Bone marrow smear — 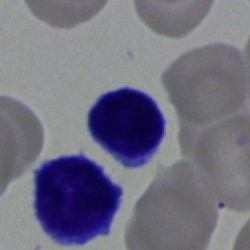

Morphology → lymphocyte.